250×250 px; brightfield microscopy, 40× oil immersion; bone marrow smear.
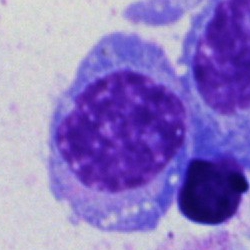
A plasma cell.